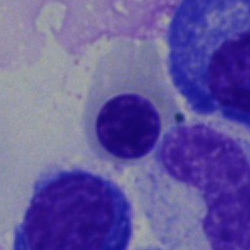 Q: What is the morphological classification of this cell?
A: It is a nucleated red blood cell.